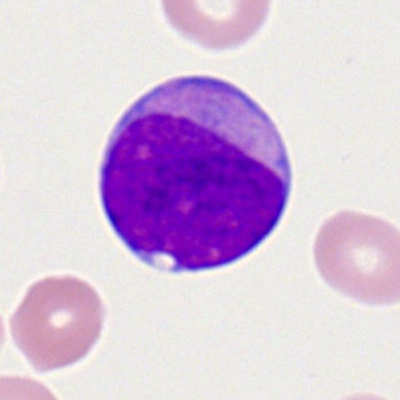 This is a myeloid blast.